Bone marrow smear — 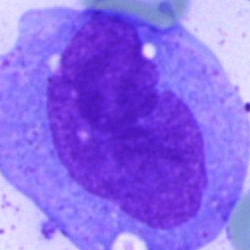

{"cell_type": "blast"}